Bone marrow smear. 40× objective, oil immersion. 250 by 250 pixels.
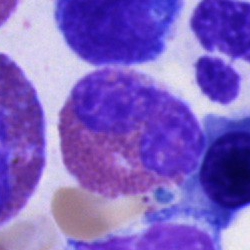 Cell type = eosinophil.